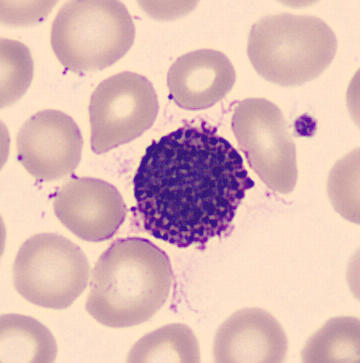Cell — basophilic granulocyte.
Peripheral blood film.